Bone marrow smear · 250 by 250 pixels.
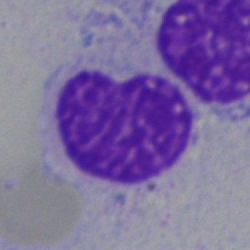

Morphology consistent with an artifact.